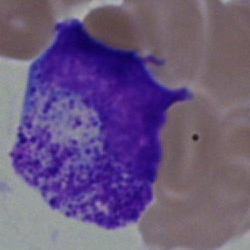
Bone marrow aspirate smear, cell at the center — metamyelocyte.